Bone marrow smear:
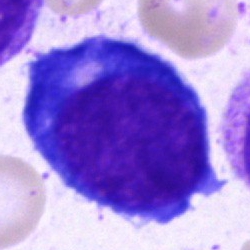 Classification — proerythroblast.